Bone marrow aspirate smear · May-Grünwald-Giemsa stain:
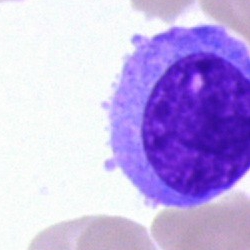 Morphology consistent with a monocyte.